Bone marrow aspirate smear.
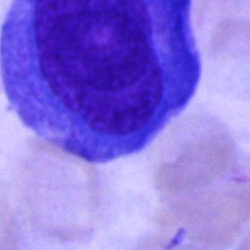

Blast.